Bone marrow aspirate smear: 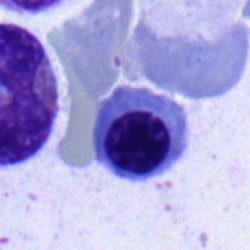

Classification = erythroblast.